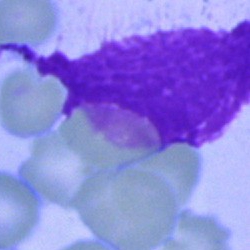Impression — artifact.